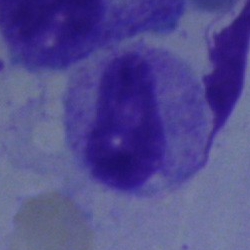 {"cell_type": "metamyelocyte"}